Bone marrow smear.
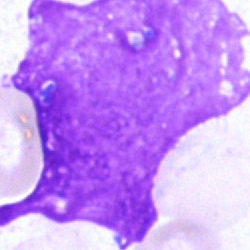

Classification: artefact.